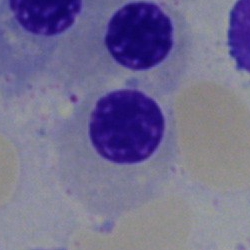 Showing a nucleated red cell.